Bone marrow aspirate smear
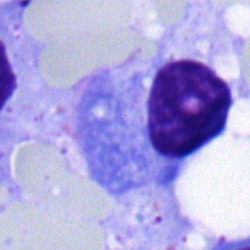Morphological class — plasmacyte.